Bone marrow smear:
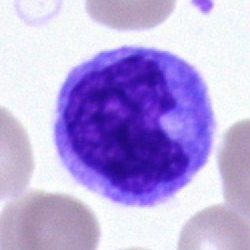The cell shown is a monocyte.